Bone marrow smear
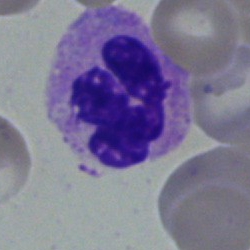 {"cell_type": "polymorphonuclear neutrophil", "lineage": "myeloid"}